Bone marrow smear:
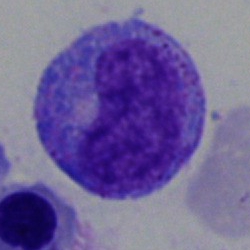
A promyelocyte.